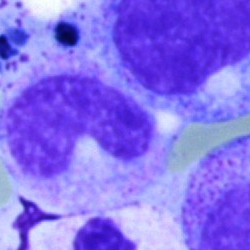 Stab cell.